Bone marrow smear; 250×250 px.
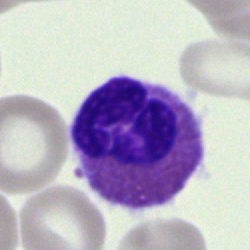
Cell: eosinophil.